Bone marrow smear.
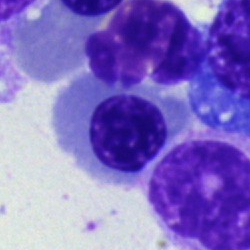
Specimen: bone marrow smear.
Morphological class: nucleated red cell.
Lineage: erythroid.